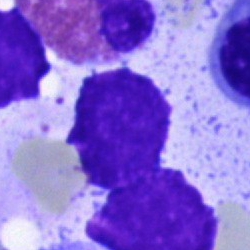Specimen: bone marrow aspirate smear.
Cell: artefact.